Bone marrow aspirate smear. 40× oil immersion:
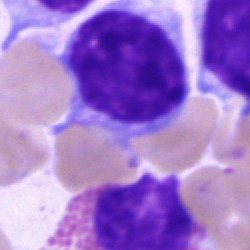
Specimen: bone marrow aspirate smear.
Morphological class: lymphocyte.
Lineage: lymphoid.